Bone marrow smear · single-cell crop.
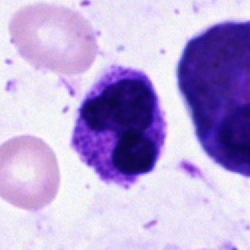

This is a neutrophil (segmented).